Single-cell crop; bone marrow aspirate smear.
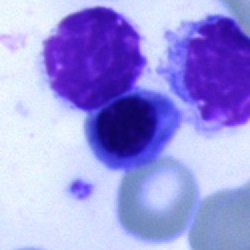
Morphological class — nucleated red blood cell.